Bone marrow smear
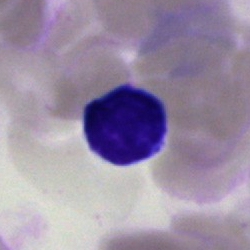
{"cell_type": "lymphocyte", "lineage": "lymphoid"}